Cropped around one cell. Bone marrow smear. May-Grünwald-Giemsa stain — 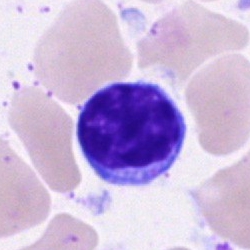Cell type — lymphocyte.